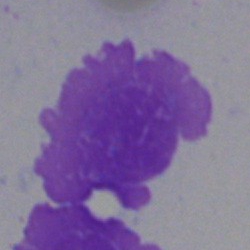
Morphological class = artefact.